Bone marrow smear: 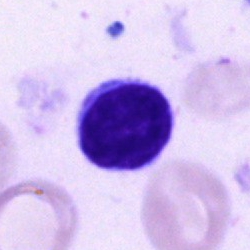

This is a lymphocyte.